Bone marrow aspirate smear · brightfield microscopy, 40× oil immersion:
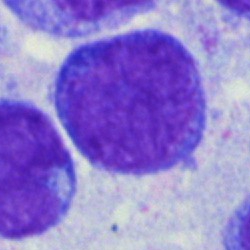
This is a blast.